Bone marrow aspirate smear · 250 by 250 pixels.
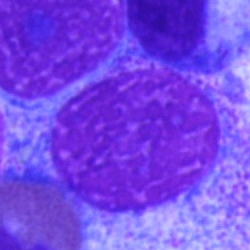 Cell — artefact.